250 by 250 pixels; bone marrow aspirate smear.
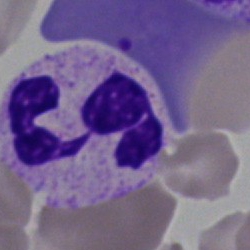

A segmented neutrophil.